Bone marrow smear · Pappenheim-stained · 40× objective, oil immersion.
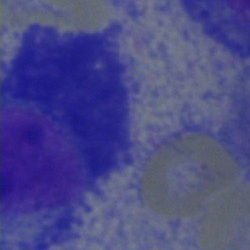Specimen: bone marrow aspirate smear.
Cell: plasma cell.